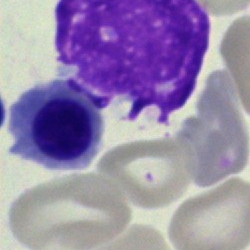

Cell type — normoblast.